Brightfield, 40× oil-immersion objective · bone marrow aspirate smear:
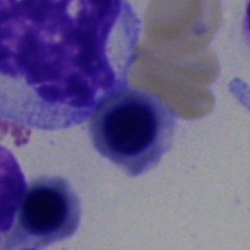
{"cell_type": "normoblast", "lineage": "erythroid"}